Bone marrow aspirate smear; 40× oil immersion; MGG-stained.
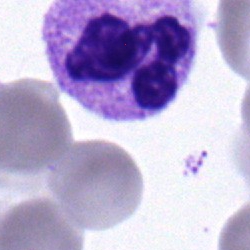
The morphological class is neutrophil (segmented).